Bone marrow smear · brightfield, 40× oil-immersion objective — 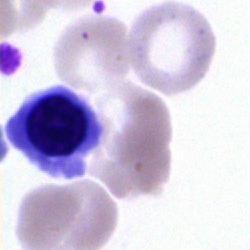 Impression → nucleated red cell.